Bone marrow smear. 40× oil immersion — 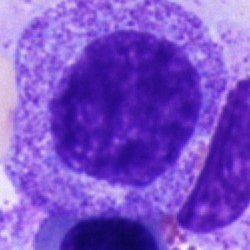
Q: What type of cell is this?
A: This is a progranulocyte.